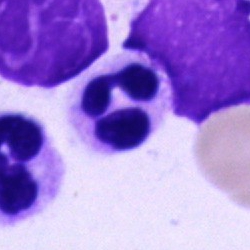Single-cell crop from a bone marrow smear: neutrophil (segmented).